Brightfield microscopy, 40× oil immersion; bone marrow smear; 250×250 — 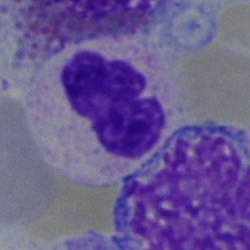 The cell shown is a segmented neutrophil.